Bone marrow aspirate smear:
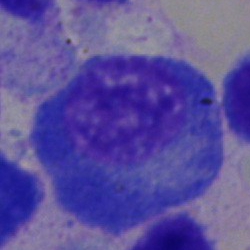
Plasma cell.